Bone marrow aspirate smear
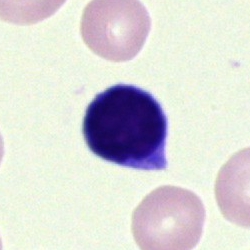This is a lymphocyte.